Bone marrow aspirate smear:
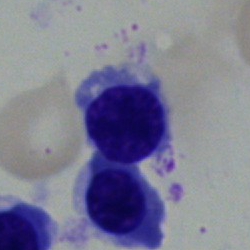

Specimen: bone marrow aspirate smear.
Cell type: nucleated red cell.
Lineage: erythroid.